Peripheral blood smear · brightfield, 100× oil-immersion objective · Romanowsky-type stain.
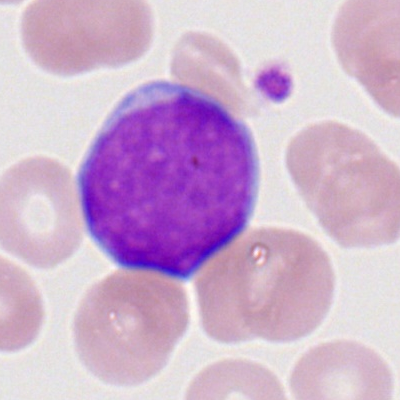 Showing a myeloblast.